Bone marrow smear:
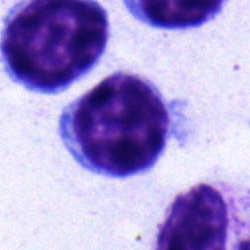 Morphology → lymphocyte.